Bone marrow smear · Pappenheim-stained: 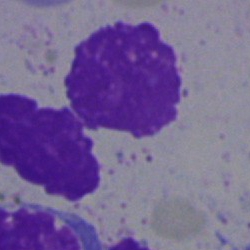 Morphology consistent with an artefact.